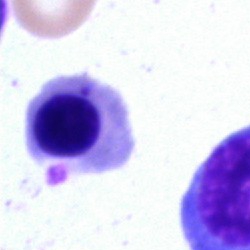Showing a nucleated red cell.